250×250 px · bone marrow aspirate smear — 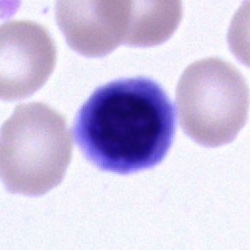Q: What is the morphological classification of this cell?
A: This is an erythroblast.